Bone marrow smear:
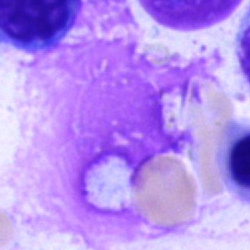

Cell type — artifact.